Peripheral blood smear. Image size 400×400.
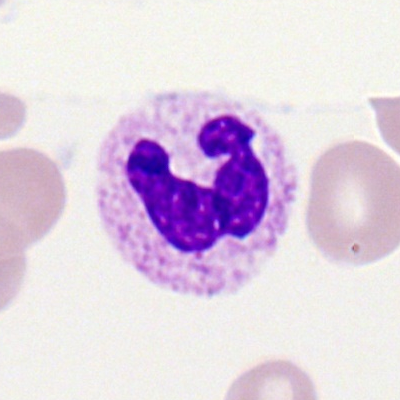
A neutrophil (segmented).